Bone marrow aspirate smear: 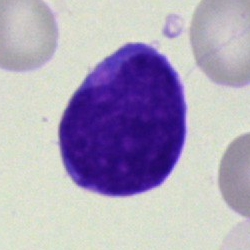
Q: What type of cell is this?
A: This is a blast.